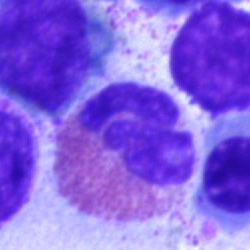

Bone marrow smear showing an eosinophil.